May-Grünwald-Giemsa stain. Bone marrow smear:
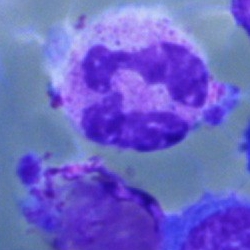
Classification = neutrophil (segmented).